250 by 250 pixels · bone marrow smear · 40× objective, oil immersion
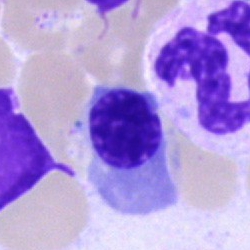

Specimen: bone marrow aspirate smear.
Cell type: nucleated red cell.
Lineage: erythroid.